40× objective, oil immersion. Bone marrow aspirate smear — 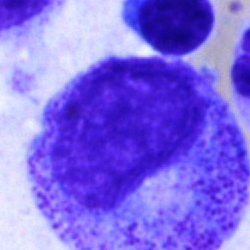A progranulocyte.